Bone marrow aspirate smear: 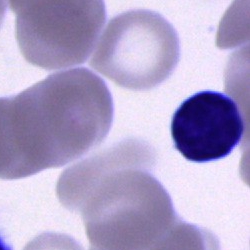
Cell type = lymphocyte.